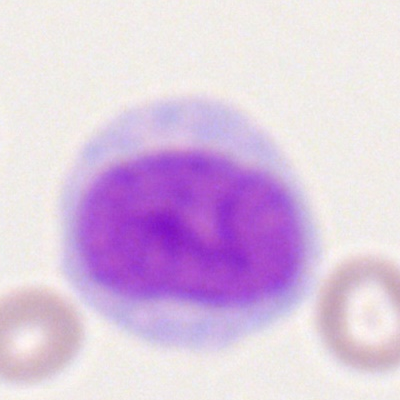

Morphological class: monocyte.